Bone marrow smear — 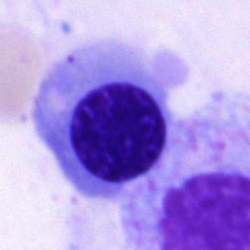Normoblast.